Bone marrow aspirate smear.
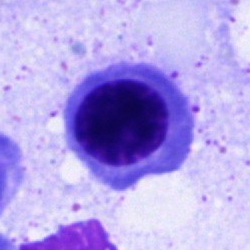

Showing a nucleated red cell.